Bone marrow smear.
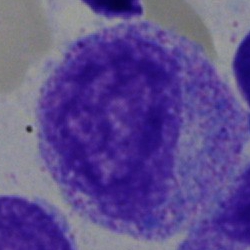

This is a progranulocyte.